Bone marrow aspirate smear · field centered on one cell.
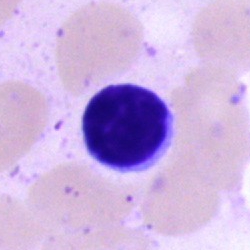
Classification: lymphocyte.